Bone marrow smear:
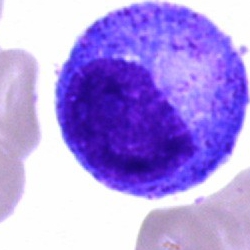
The cell shown is a progranulocyte.